Bone marrow aspirate smear. 250×250 — 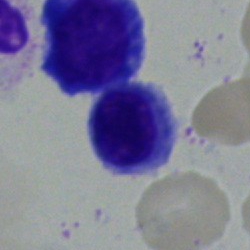

Morphological class — lymphocyte.